Bone marrow smear.
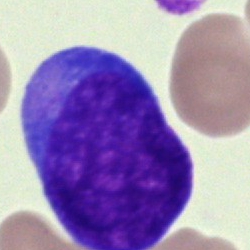The cell shown is a blast.